Peripheral blood smear; Romanowsky-stained — 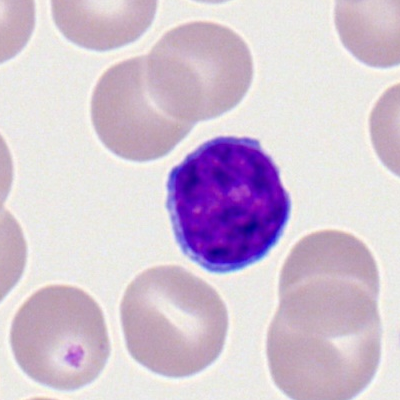

The cell shown is a lymphocyte.